Bone marrow smear; field centered on one cell: 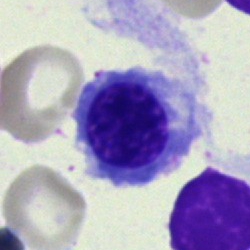

Cell at the center identified as an erythroblast.